Bone marrow aspirate smear: 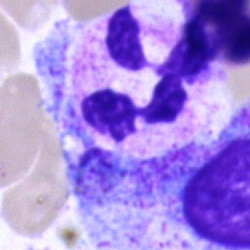 The cell shown is a neutrophil (segmented).